Bone marrow smear: 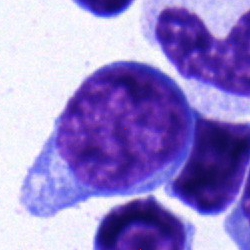
Q: Which cell type is shown here?
A: It is a blast.